Brightfield, 100× oil-immersion objective; peripheral blood film: 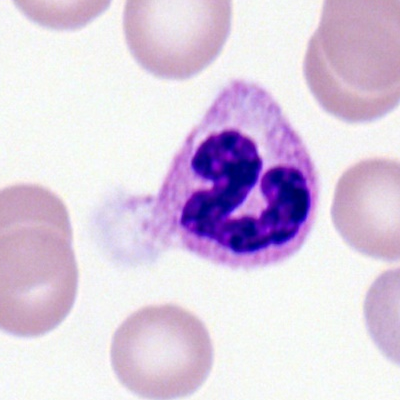 Specimen: peripheral blood smear.
Classification: segmented neutrophil.
Lineage: myeloid.